Bone marrow smear. Brightfield, 40× oil-immersion objective: 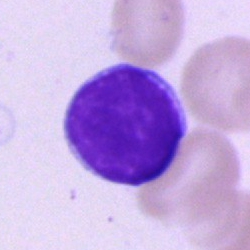
Showing a lymphocyte.